Bone marrow smear.
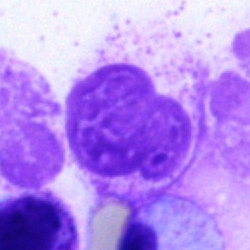An artifact.